Bone marrow smear.
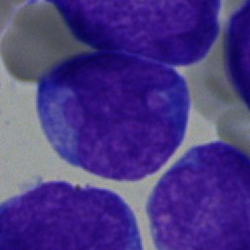

Q: What type of cell is this?
A: A blast.